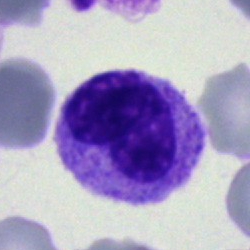Q: What type of cell is this?
A: This is a metamyelocyte.